Bone marrow smear; May-Grünwald-Giemsa/Pappenheim stain: 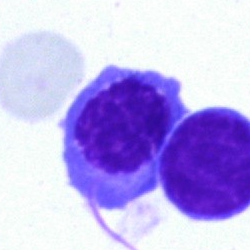 The morphological class is nucleated red cell.